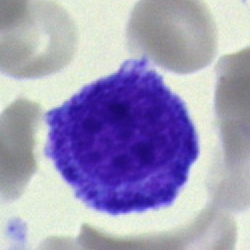

Morphological class: promyelocyte.